Bone marrow aspirate smear
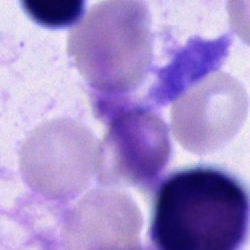

Showing an unidentifiable cell.